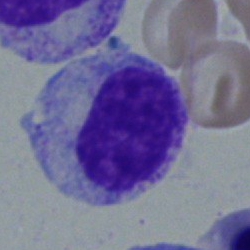 Q: What type of cell is this?
A: It is a myelocyte.